Brightfield, 40× oil-immersion objective; 250×250; bone marrow smear:
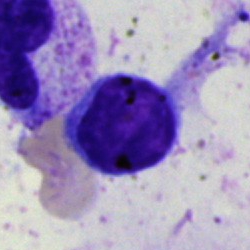Q: Which cell type is shown here?
A: Lymphocyte.